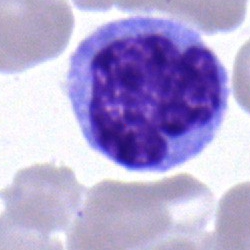
Specimen: bone marrow aspirate smear.
Morphological class: monocyte.